Bone marrow aspirate smear — 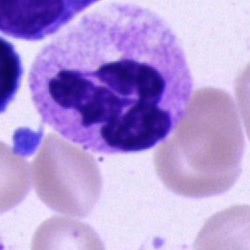 Showing a polymorphonuclear neutrophil.